Peripheral blood film; automated cell imaging (CellaVision DM96)
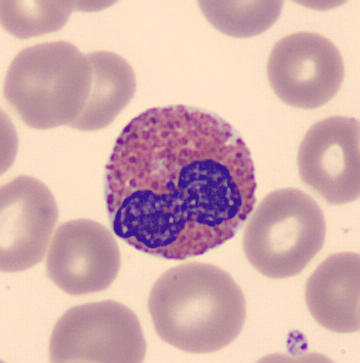
Cell type — eosinophilic granulocyte.